Bone marrow smear: 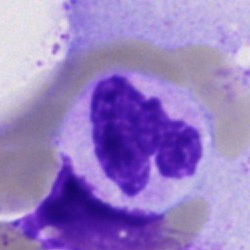 Classification = segmented neutrophil.